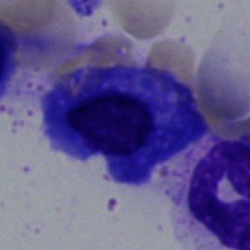 Showing a plasma cell.